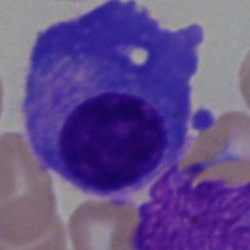

The morphological class is plasma cell.